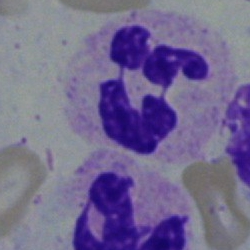 Specimen: bone marrow smear.
Cell: neutrophil (segmented).